Bone marrow aspirate smear · 250×250 px · 40× oil immersion.
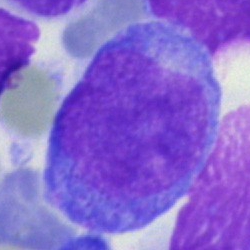 Morphological class — blast.